Bone marrow aspirate smear; image size 250×250
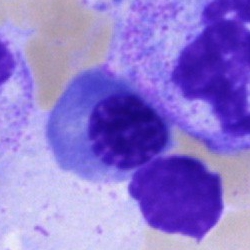

Cell — nucleated red blood cell.